Bone marrow aspirate smear: 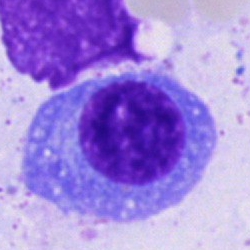

{"cell_type": "plasmacyte"}